Bone marrow aspirate smear; May-Grünwald-Giemsa stain — 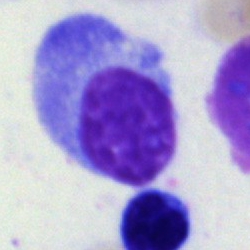

Morphological class = plasma cell.